Bone marrow aspirate smear: 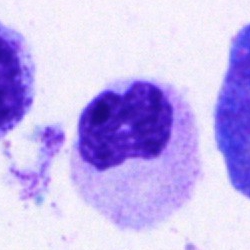

Q: Identify the cell.
A: It is a segmented neutrophil.